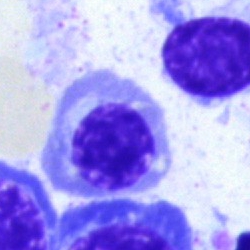

Impression — erythroblast.